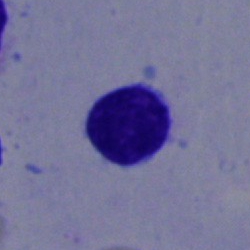

Lymphocyte.